Bone marrow aspirate smear · 40× objective, oil immersion.
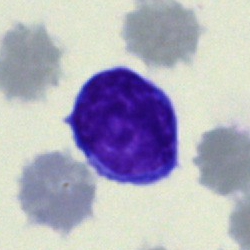
Q: What type of cell is this?
A: A lymphocyte.